Bone marrow smear; 250 by 250 pixels — 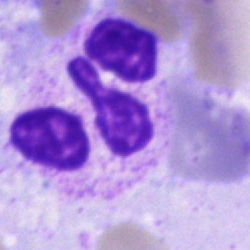
Specimen: bone marrow aspirate smear.
Cell: segmented neutrophil.